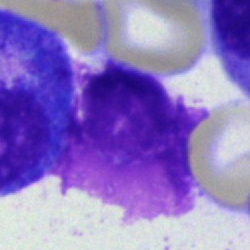

Specimen: bone marrow smear.
Morphological class: artifact.